40× oil immersion · bone marrow smear: 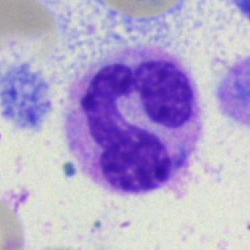

Impression — segmented neutrophil.